250 by 250 pixels; bone marrow aspirate smear: 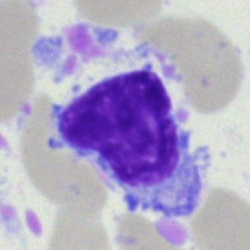
Q: Identify the cell.
A: Lymphocyte.